Bone marrow smear:
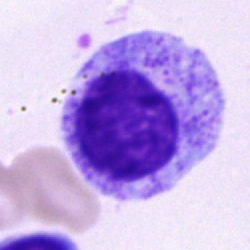 Q: What is the morphological classification of this cell?
A: It is a myelocyte.